Bone marrow aspirate smear.
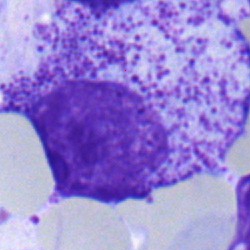 Morphological class: myelocyte.